250 by 250 pixels · cropped around one cell · bone marrow smear — 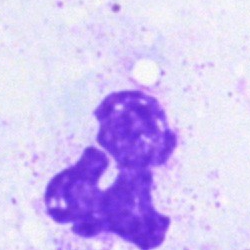Morphology consistent with an artefact.